Bone marrow smear:
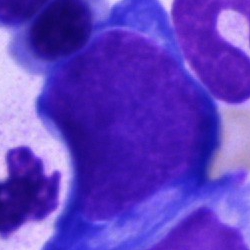

Classification = blast.